Bone marrow smear:
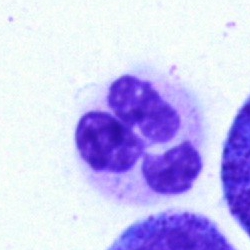

Q: What is shown here?
A: It is a segmented neutrophil.